Bone marrow aspirate smear.
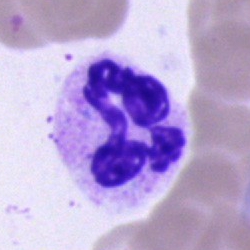

{"cell_type": "neutrophil (segmented)"}